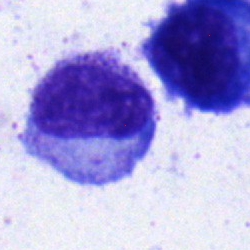
This is a myelocyte.